Single-cell crop · bone marrow smear · 250×250 px
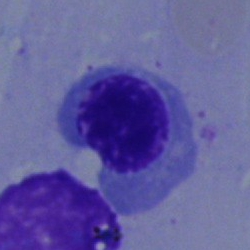
Specimen: bone marrow smear.
Cell type: normoblast.